Peripheral blood film — 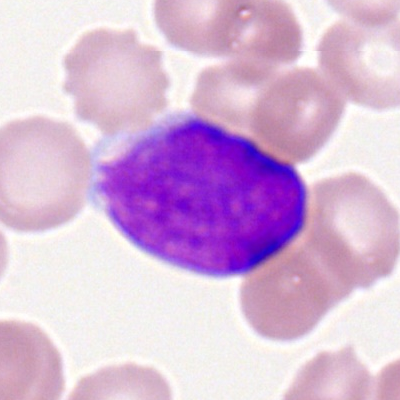
Morphology consistent with a myeloid blast.